Brightfield, 40× oil-immersion objective; bone marrow aspirate smear
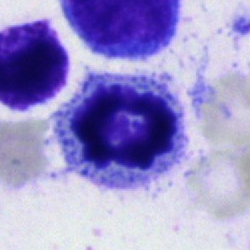Specimen: bone marrow smear.
Cell: unidentifiable cell.